May-Grünwald-Giemsa/Pappenheim stain. Bone marrow smear. Image size 250×250
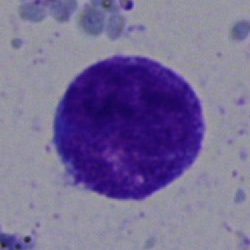

Promyelocyte.